Bone marrow smear: 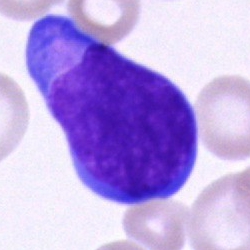
The cell type is blast cell.